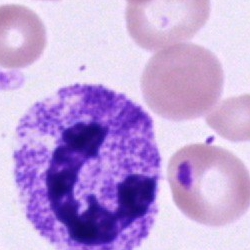

Morphological class — polymorphonuclear neutrophil.